May-Grünwald-Giemsa stain · bone marrow aspirate smear:
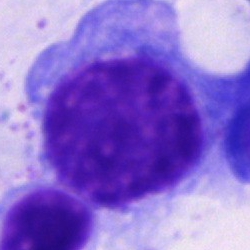 Morphology → artifact.